Bone marrow smear: 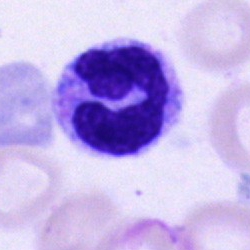
Q: Identify the cell.
A: A segmented neutrophil.